250×250; bone marrow aspirate smear:
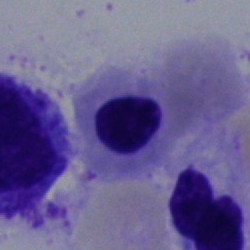

The morphological class is nucleated red blood cell.